Bone marrow aspirate smear
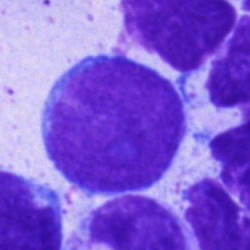 {"cell_type": "blast"}